Peripheral blood smear. 100× oil immersion, 14.14 px/µm — 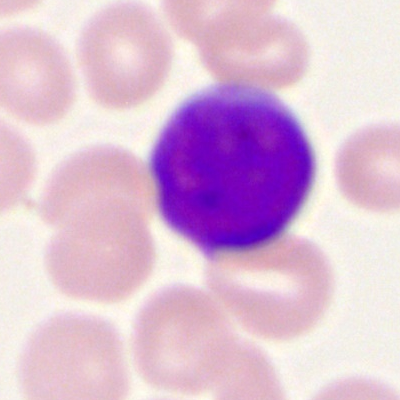

Q: Which cell type is shown here?
A: Myeloblast.